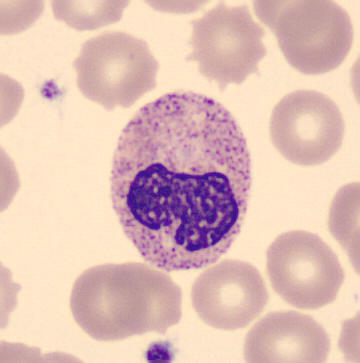 Image size 360×363 · peripheral blood film · single-cell crop.

Impression — stab cell.